Image size 250×250; bone marrow aspirate smear; brightfield microscopy, 40× oil immersion.
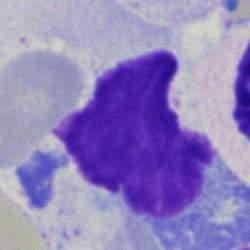
The cell shown is an artefact.